Bone marrow smear:
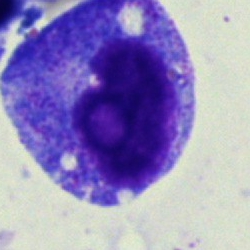

Morphology → proerythroblast.